Bone marrow aspirate smear:
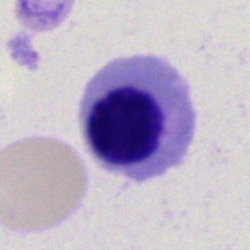

Q: What cell is this?
A: Erythroblast.